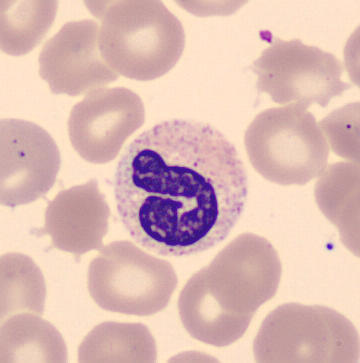
Single-cell crop from a peripheral blood smear: band-form neutrophil.